Bone marrow aspirate smear.
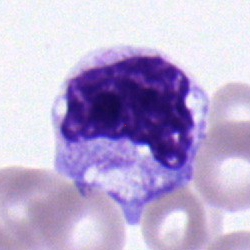 The cell shown is a monocyte.